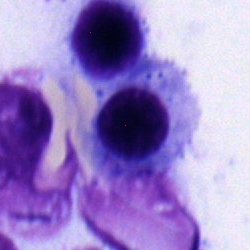Single-cell crop from a bone marrow smear: nucleated red blood cell.